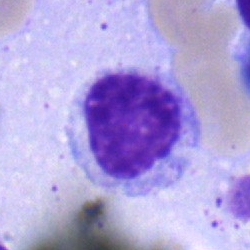Classification: myelocyte.